Bone marrow aspirate smear. Brightfield microscopy, 40× oil immersion
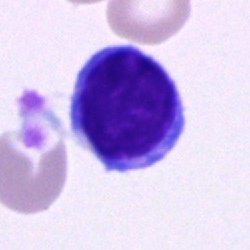

Impression — lymphocyte.